May-Grünwald-Giemsa stain. Bone marrow aspirate smear.
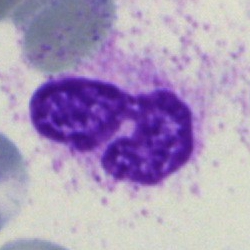

The cell is segmented neutrophil.